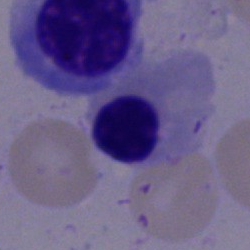 Impression — erythroblast.